Bone marrow aspirate smear
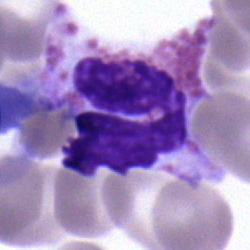
The cell shown is an eosinophil.